Bone marrow aspirate smear
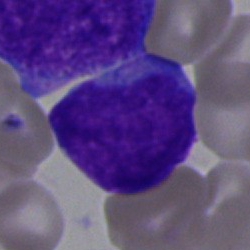 Impression → blast cell.